Peripheral blood film — 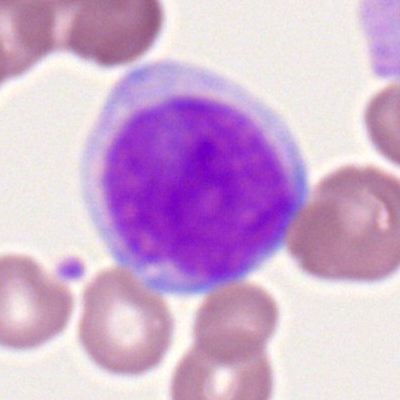

Morphology → myeloid blast.